Bone marrow smear.
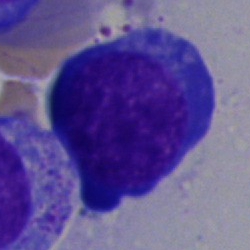Cell — nucleated red cell.